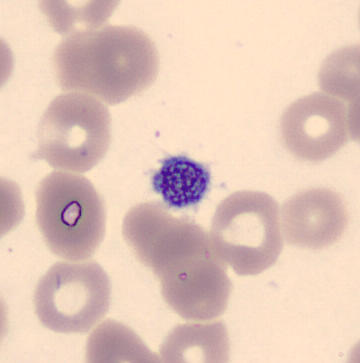Thrombocyte. Image: MGG-stained; peripheral blood smear.